May-Grünwald-Giemsa stain · brightfield, 40× oil-immersion objective · bone marrow smear: 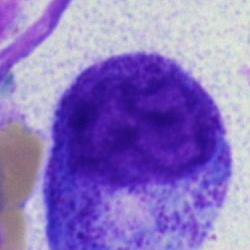

Progranulocyte.